Bone marrow aspirate smear. 250 by 250 pixels.
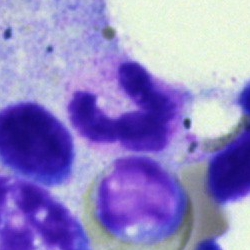
Neutrophil (segmented).